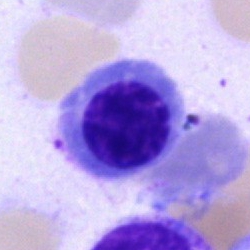 Q: Identify the cell.
A: A nucleated red cell.